Bone marrow smear: 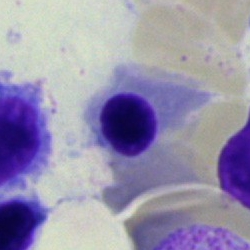

Specimen: bone marrow smear.
Morphological class: nucleated red blood cell.
Lineage: erythroid.